Brightfield microscopy, 40× oil immersion; bone marrow smear; MGG-stained: 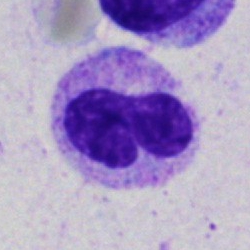
Specimen: bone marrow aspirate smear.
Cell type: neutrophil (band).
Lineage: myeloid.